Bone marrow aspirate smear. 250×250. 40× oil immersion:
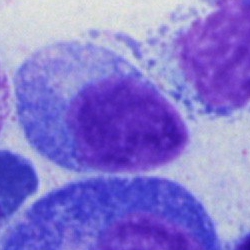 Q: What cell is this?
A: It is a monocyte.